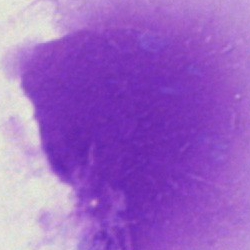Q: What is shown here?
A: Artefact.